250 by 250 pixels. Bone marrow aspirate smear: 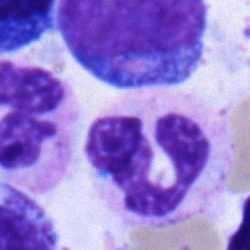This is a blast.